250×250 px; bone marrow smear — 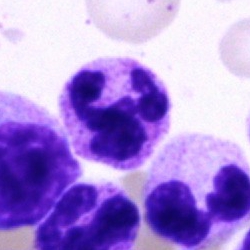Morphological class — polymorphonuclear neutrophil.